Cropped around one cell · bone marrow smear:
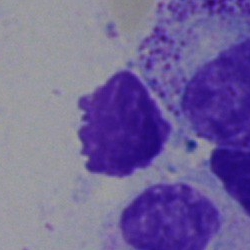

Specimen: bone marrow aspirate smear.
Morphological class: artefact.